Bone marrow smear:
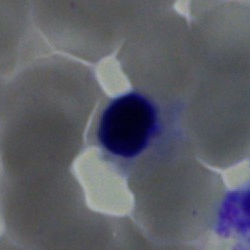

Erythroblast.